Cell of interest centered in the field. May-Grünwald-Giemsa/Pappenheim stain. Bone marrow smear — 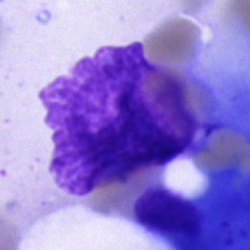
The cell shown is an artifact.